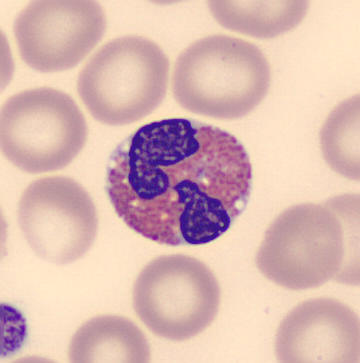 Impression — eosinophilic granulocyte.